Brightfield, 40× oil-immersion objective; bone marrow aspirate smear:
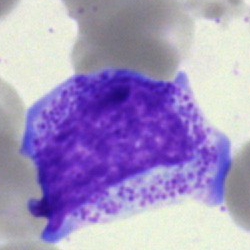
Impression → promyelocyte.